Image size 250×250. May-Grünwald-Giemsa/Pappenheim stain. Bone marrow aspirate smear: 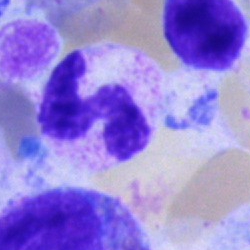The cell shown is a segmented neutrophil.